40× oil immersion; bone marrow smear:
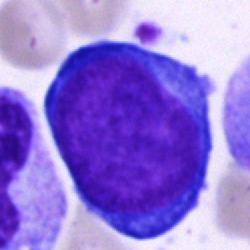Showing a pronormoblast.